Bone marrow smear — 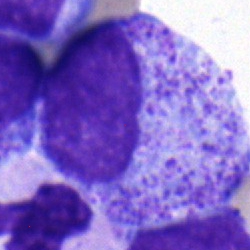 The cell type is progranulocyte.